Bone marrow smear: 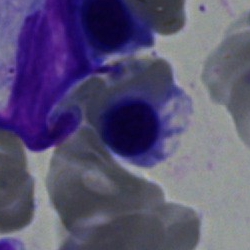 The cell shown is a normoblast.